Bone marrow aspirate smear: 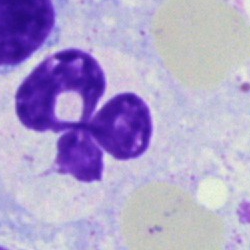 Cell type: artefact.